40× objective, oil immersion. Image size 250×250. Bone marrow smear.
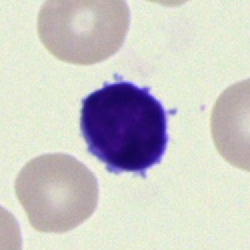
Q: What type of cell is this?
A: This is a lymphocyte.